Field centered on one cell · MGG-stained · bone marrow aspirate smear — 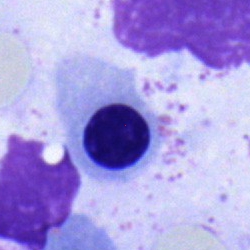 Q: What type of cell is this?
A: It is a nucleated red cell.